Bone marrow aspirate smear.
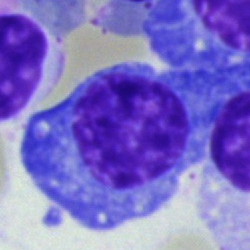Impression — plasmacyte.